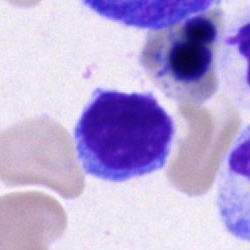 Morphological class = lymphocyte.